40× oil immersion. Bone marrow smear.
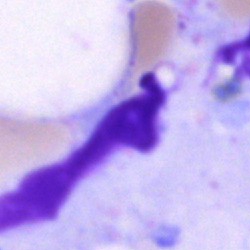
Cell at the center identified as an artifact.